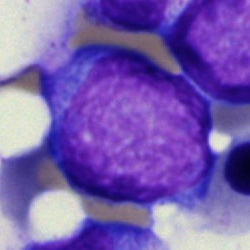

Q: What is shown here?
A: It is a blast.